May-Grünwald-Giemsa/Pappenheim stain. 250×250 px. Bone marrow aspirate smear
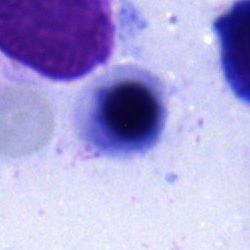 Q: What is shown here?
A: An erythroblast.